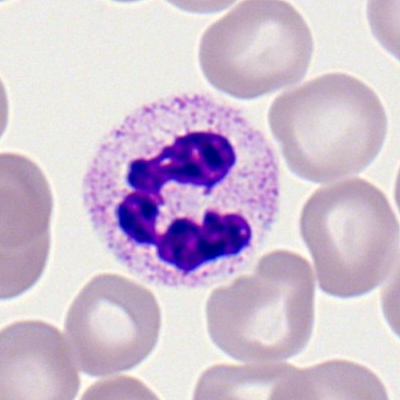 {"cell_type": "polymorphonuclear neutrophil", "lineage": "myeloid"}